Bone marrow smear; 250 by 250 pixels
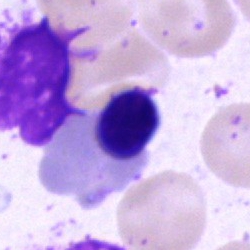

Nucleated red cell.